Peripheral blood smear:
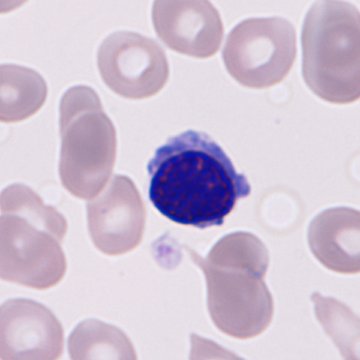 A nucleated red blood cell.